Bone marrow smear — 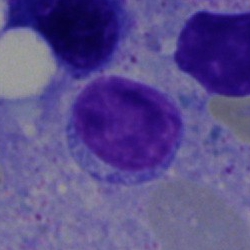Q: Which cell type is shown here?
A: Lymphocyte.